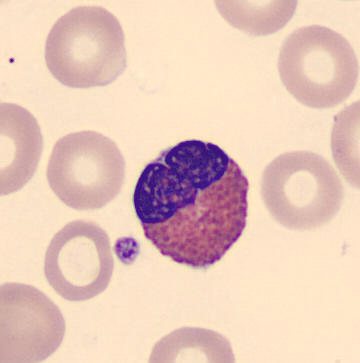 Peripheral blood film, cell at the center — eosinophil.